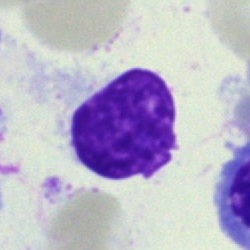 Q: What is shown here?
A: It is an artifact.